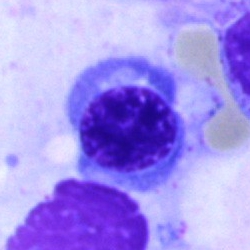 Erythroblast.